Peripheral blood smear · automated cell imaging (CellaVision DM96) · cropped around one cell: 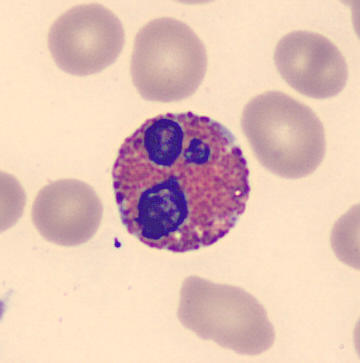Q: What type of cell is this?
A: Eosinophil.